Bone marrow smear · Pappenheim-stained: 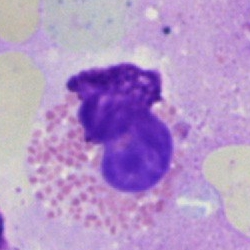 Morphological class — eosinophilic granulocyte.